Bone marrow smear
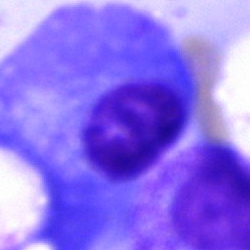This is a plasma cell.